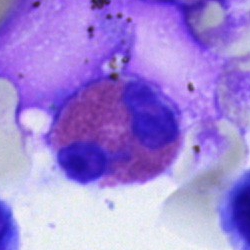 Impression — eosinophil.